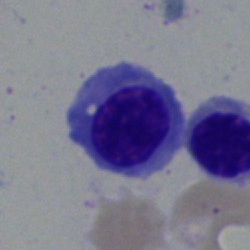Nucleated red cell.